Bone marrow smear.
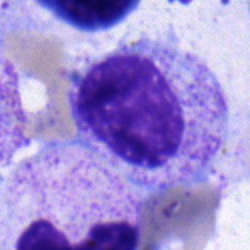 The cell shown is a myelocyte.